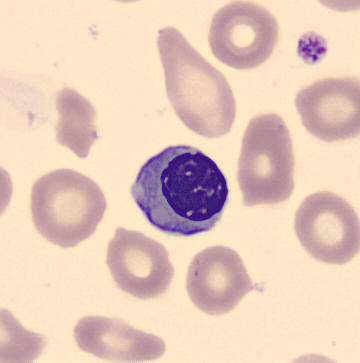 The cell is nucleated red cell.

Peripheral blood smear · automated cell imaging (CellaVision DM96) · cropped around one cell.